Bone marrow aspirate smear; 250 by 250 pixels: 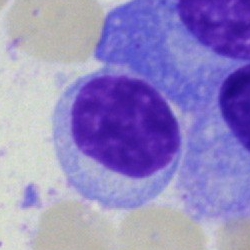 This is a lymphocyte.